250×250; brightfield, 40× oil-immersion objective; bone marrow smear.
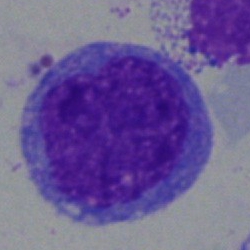 A blast cell.